Bone marrow smear: 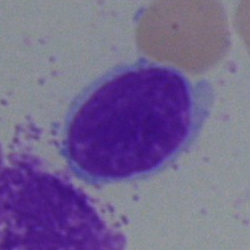 Cell at the center identified as a lymphocyte.